Bone marrow aspirate smear: 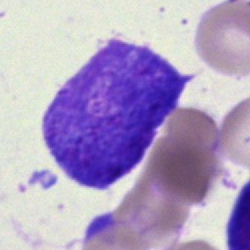

An artifact.